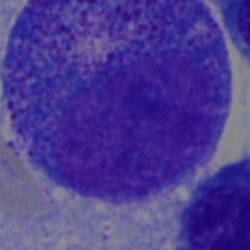

Specimen: bone marrow smear.
Cell: promyelocyte.
Lineage: myeloid.